Bone marrow smear
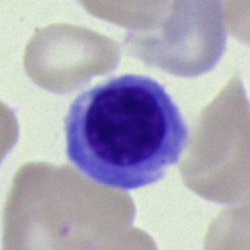
Morphological class = erythroblast.